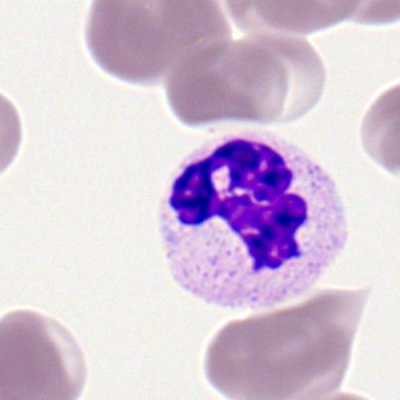 Classification = segmented neutrophil.